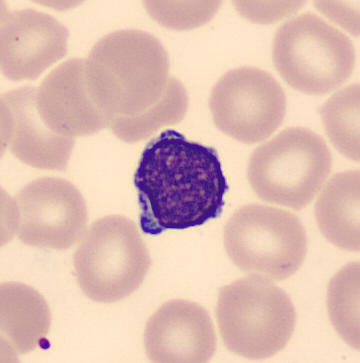

Image: Cell of interest centered in the field · peripheral blood film.
Q: What is this?
A: This is a lymphocyte.